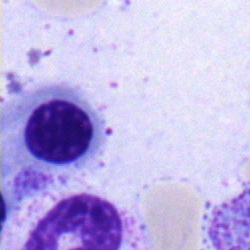

Morphology consistent with a nucleated red blood cell.